Field centered on one cell · 40× oil immersion · bone marrow smear — 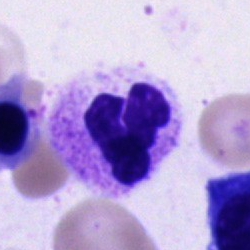Polymorphonuclear neutrophil.